Bone marrow smear: 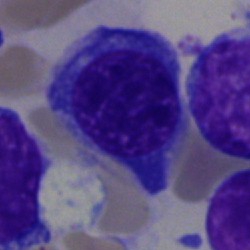

Morphological class = erythroblast.